May-Grünwald-Giemsa stain. Bone marrow smear
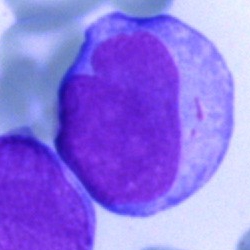
{"cell_type": "blast cell"}